Bone marrow aspirate smear; cell of interest centered in the field:
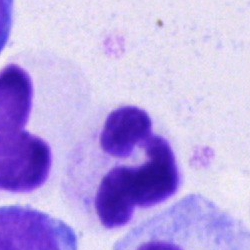 {"cell_type": "neutrophil (segmented)", "lineage": "myeloid"}